Bone marrow aspirate smear; brightfield, 40× oil-immersion objective — 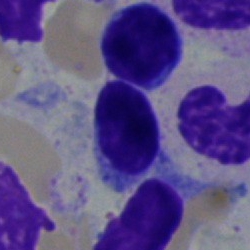

A lymphocyte.